Cropped around one cell. Bone marrow aspirate smear:
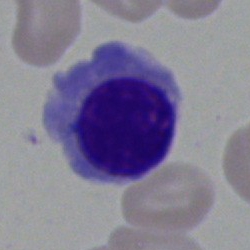
The cell shown is an erythroblast.